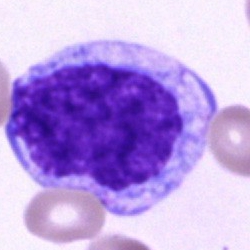
{"cell_type": "promyelocyte", "lineage": "myeloid"}